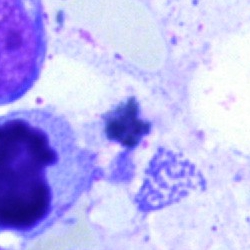 Showing an artifact.